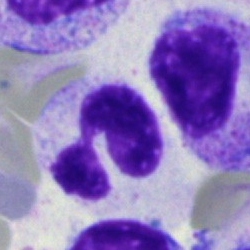Morphology → polymorphonuclear neutrophil.